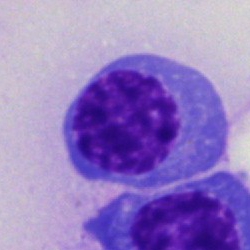
Classification: nucleated red cell.